250×250; bone marrow smear; brightfield microscopy, 40× oil immersion: 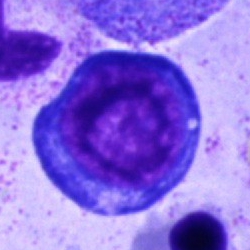
Cell — proerythroblast.